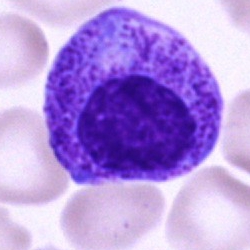Q: Identify the cell.
A: This is a promyelocyte.